Single-cell crop; bone marrow aspirate smear:
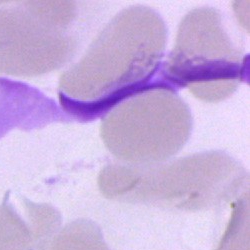 The cell is artefact.